Brightfield microscopy, 40× oil immersion · bone marrow aspirate smear
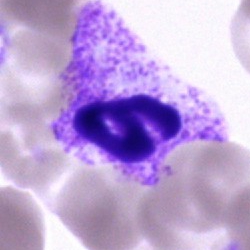

Showing a polymorphonuclear neutrophil.